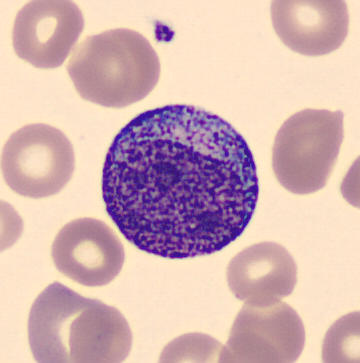The cell shown is a progranulocyte.